Bone marrow aspirate smear · cell of interest centered in the field:
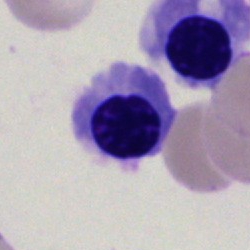Classification — erythroblast.